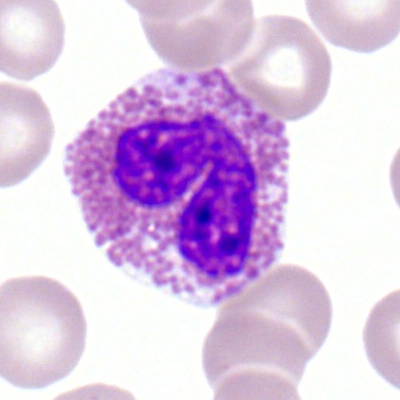 The classification is eosinophil.